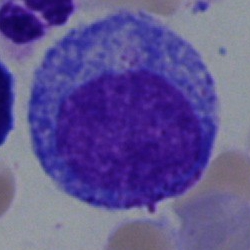

Specimen: bone marrow smear.
Morphological class: promyelocyte.
Lineage: myeloid.